Bone marrow aspirate smear:
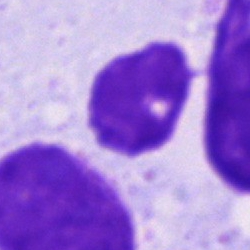 Morphological class — artifact.